Bone marrow smear: 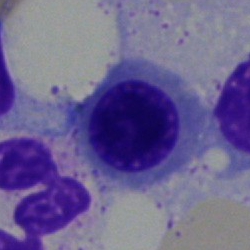 Morphology consistent with an erythroblast.